Bone marrow smear; 40× oil immersion:
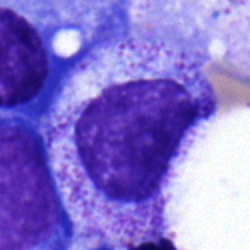

Morphology → myelocyte.